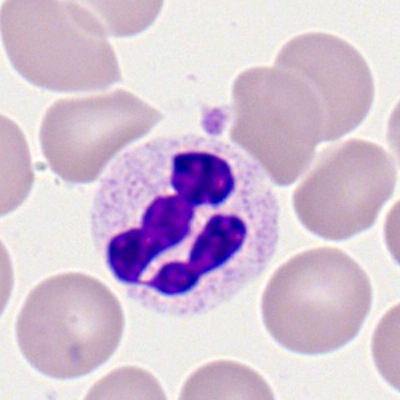 Morphology consistent with a neutrophil (segmented).